Field centered on one cell. Bone marrow smear:
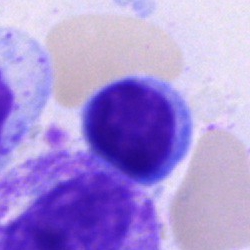
Q: Identify the cell.
A: This is a lymphocyte.